Bone marrow smear.
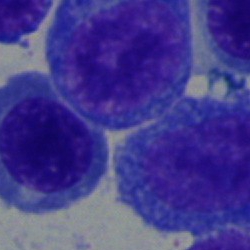
Normoblast.